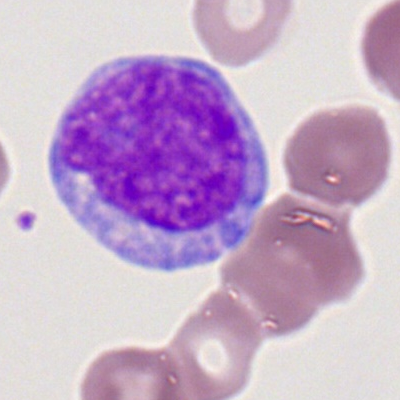Specimen: peripheral blood film.
Cell: monocyte.
Lineage: myeloid.